Bone marrow smear — 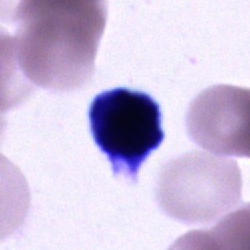 Morphology — unidentifiable cell.